Bone marrow smear
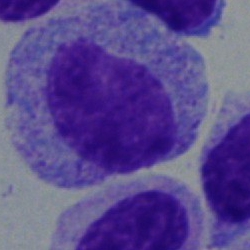

{"cell_type": "myelocyte", "lineage": "myeloid"}